Bone marrow smear — 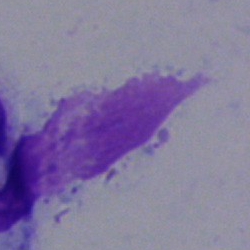
Cell at the center identified as an artifact.